Bone marrow aspirate smear: 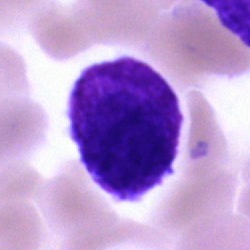

Cell at the center identified as a blast.